Bone marrow smear
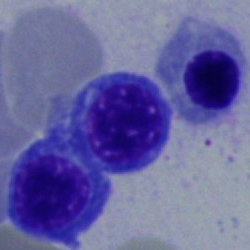
Morphological class: nucleated red blood cell.